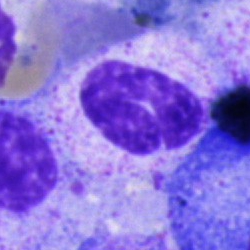
Specimen: bone marrow aspirate smear.
Cell: band-form neutrophil.